Field centered on one cell. 40× oil immersion. Bone marrow aspirate smear.
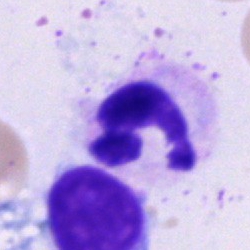
Cell at the center identified as a neutrophil (segmented).